Single-cell crop; bone marrow aspirate smear.
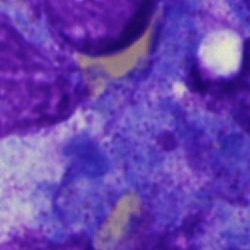

Specimen: bone marrow smear.
Classification: artefact.